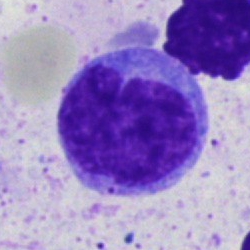 Bone marrow smear showing a monocyte.